Bone marrow aspirate smear: 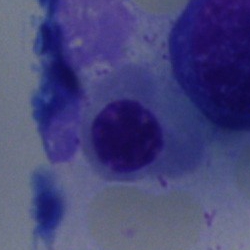
Specimen: bone marrow smear.
Cell: normoblast.
Lineage: erythroid.